Image size 400×400; peripheral blood film; Romanowsky-type stain: 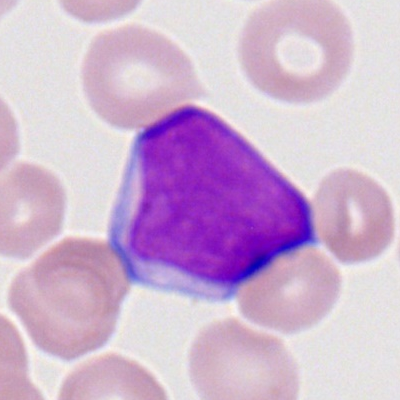

Cell type — myeloblast.